Bone marrow aspirate smear — 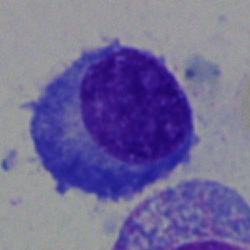 A plasma cell.